Bone marrow smear:
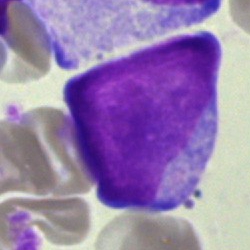
Cell — blast.